Single-cell crop · 40× oil immersion · bone marrow aspirate smear:
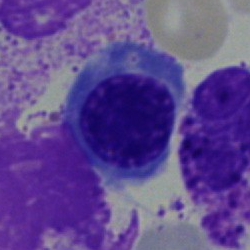 Morphological class: nucleated red cell.